Bone marrow aspirate smear — 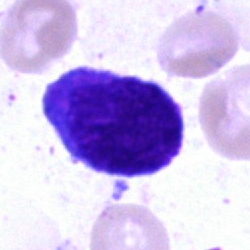

Cell = blast.